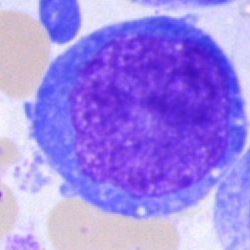
Q: What is the morphological classification of this cell?
A: A blast.